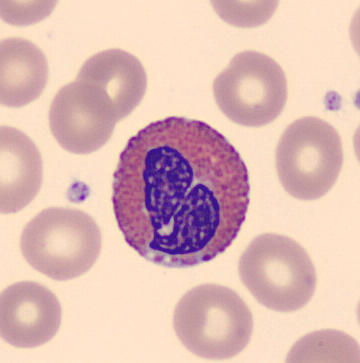

Cell type — eosinophilic granulocyte. Acquisition: Single-cell crop · peripheral blood smear · image size 360×363.